Bone marrow smear — 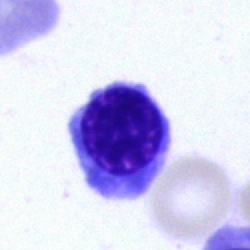

{"cell_type": "nucleated red blood cell"}